Bone marrow smear — 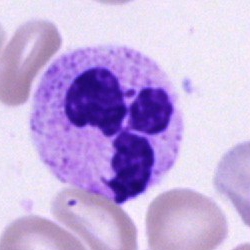

Q: Which cell type is shown here?
A: It is a segmented neutrophil.